Peripheral blood film: 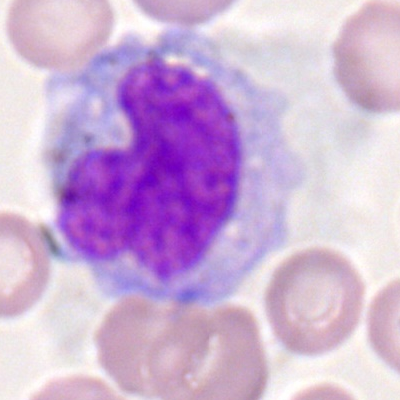

The classification is monocyte.